Bone marrow smear:
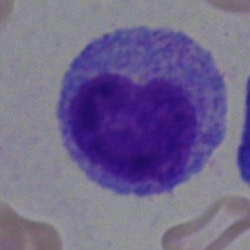
Impression — myelocyte.